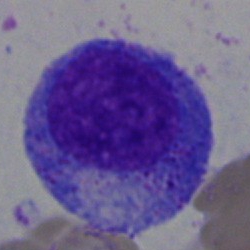

Specimen: bone marrow smear.
Morphological class: progranulocyte.
Lineage: myeloid.